Bone marrow aspirate smear
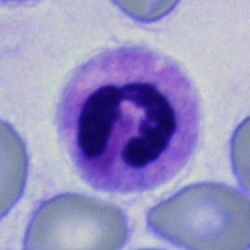 Morphological class = neutrophil (segmented).